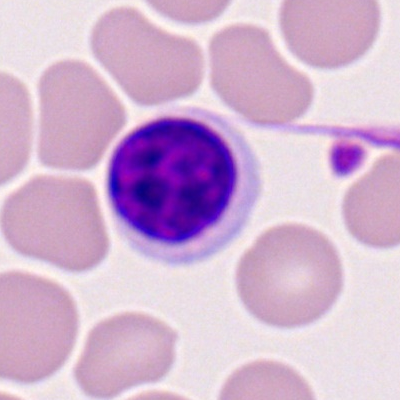 A lymphocyte on a peripheral blood smear.